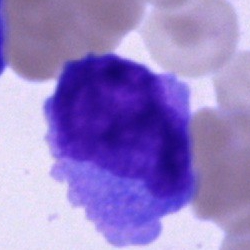
Morphological class — blast.